Bone marrow aspirate smear — 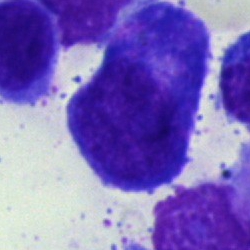 Progranulocyte.